Bone marrow aspirate smear:
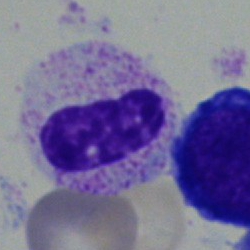Cell: band-form neutrophil.